Bone marrow aspirate smear · brightfield, 40× oil-immersion objective: 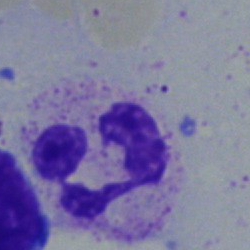Cell — neutrophil (segmented).